40× oil immersion · bone marrow smear
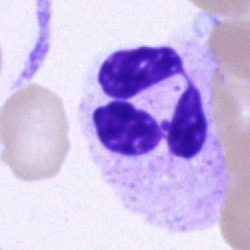
Classification: neutrophil (segmented).